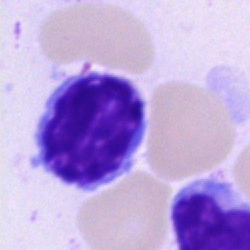Classification = lymphocyte.